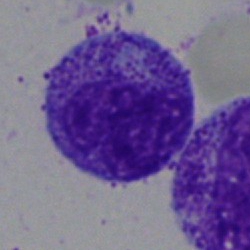

The cell shown is a myelocyte.